Bone marrow smear
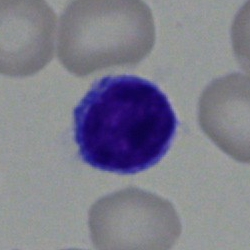

Morphology — lymphocyte.